Bone marrow smear — 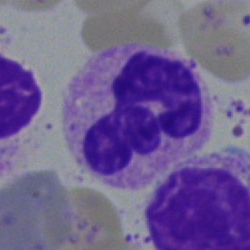

Q: Identify the cell.
A: Segmented neutrophil.